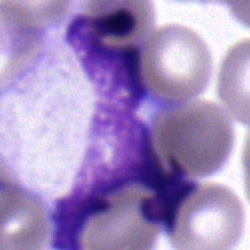
Showing a neutrophil (segmented).